Cropped around one cell · bone marrow aspirate smear — 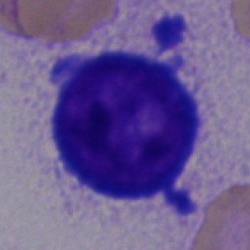
Classification — proerythroblast.